Bone marrow aspirate smear; single-cell crop
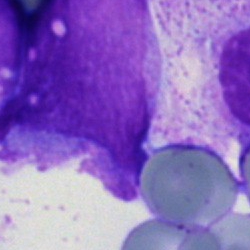

This is an artifact.